Image size 250×250; bone marrow aspirate smear; MGG-stained — 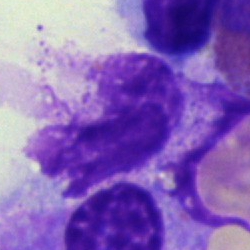

The cell shown is an artifact.